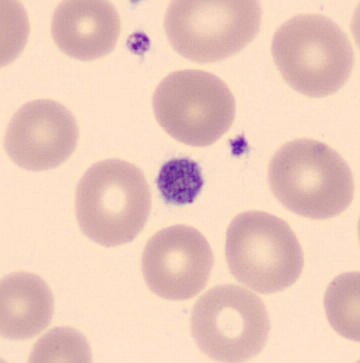

Impression → platelet.
Peripheral blood smear.